Cell of interest centered in the field; bone marrow smear
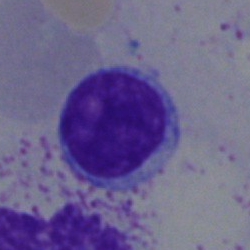Showing a lymphocyte.